Pappenheim-stained. 40× oil immersion. Bone marrow smear — 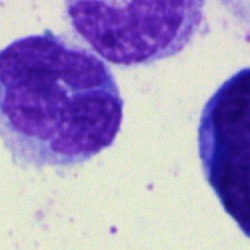
Morphology consistent with a monocyte.